Bone marrow aspirate smear; field centered on one cell; image size 250×250.
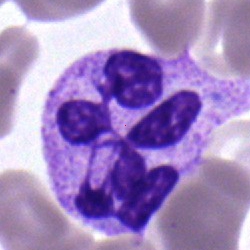

Morphology consistent with a segmented neutrophil.